Bone marrow aspirate smear.
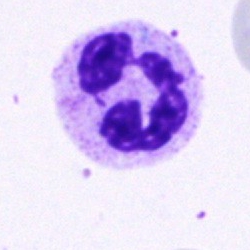A segmented neutrophil.